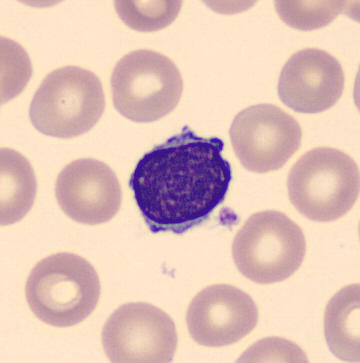

Peripheral blood film; automated cell imaging (CellaVision DM96); field centered on one cell.

Morphology — lymphocyte.